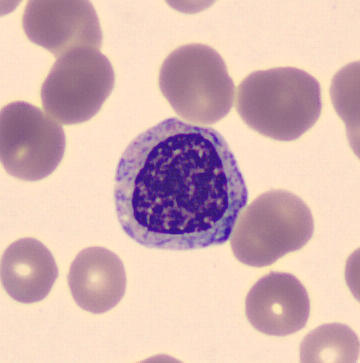 Morphological class: myelocyte.